Bone marrow smear · field centered on one cell:
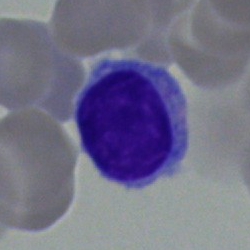Q: What cell is this?
A: It is a lymphocyte.